Peripheral blood smear
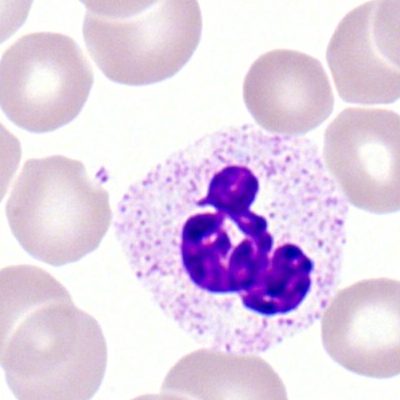 Neutrophil (segmented).